Bone marrow smear: 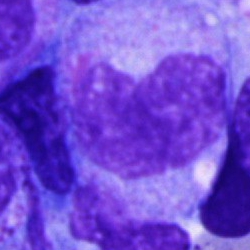{"cell_type": "monocyte"}